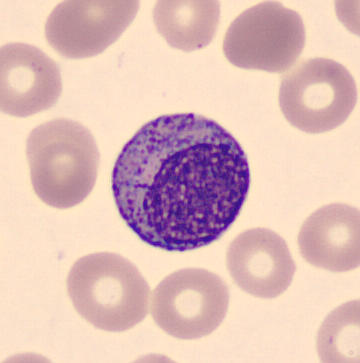Impression → myelocyte.